Bone marrow aspirate smear
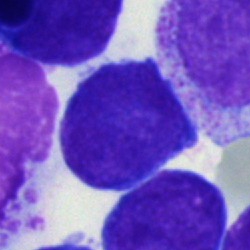 Specimen: bone marrow aspirate smear.
Cell: blast cell.